Bone marrow smear — 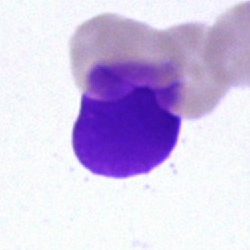

The cell shown is an artefact.